400×400 px · Romanowsky-type stain · peripheral blood film
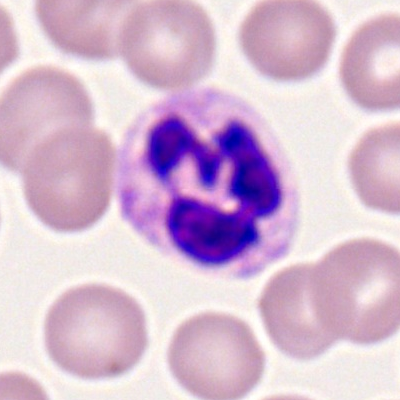
Impression — segmented neutrophil.